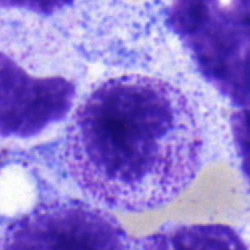
The morphological class is myelocyte.